Cell of interest centered in the field; bone marrow smear; Pappenheim-stained:
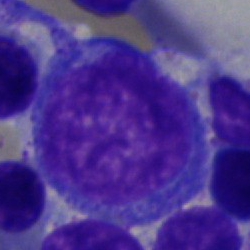

Q: What cell is this?
A: It is a promyelocyte.